MGG-stained. Bone marrow smear. Brightfield, 40× oil-immersion objective:
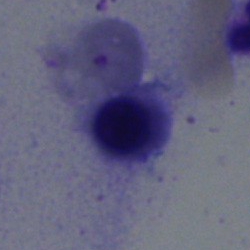 Specimen: bone marrow smear.
Cell: erythroblast.
Lineage: erythroid.